Cropped around one cell · bone marrow smear · 250×250
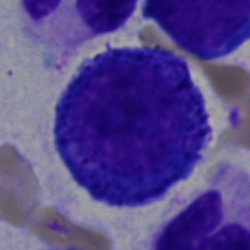 Morphology consistent with a pronormoblast.